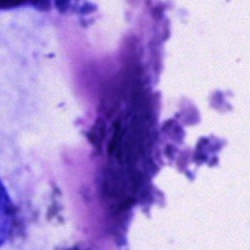
Specimen: bone marrow smear.
Morphological class: artifact.